40× oil immersion; bone marrow smear
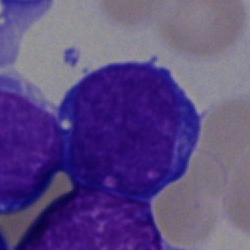 Impression — blast.